Bone marrow smear.
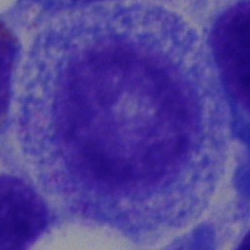

Morphological class = promyelocyte.